Image size 400×400. Peripheral blood smear. Romanowsky stain:
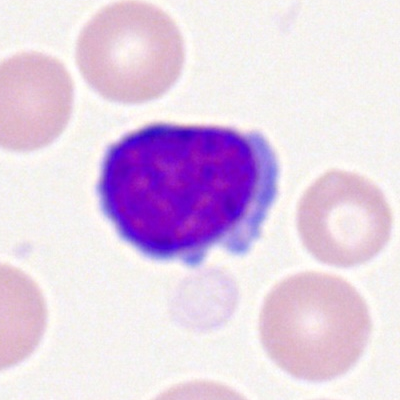

This is a typical lymphocyte.